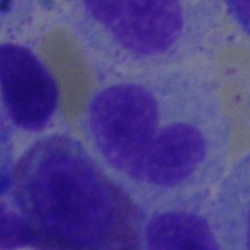Morphological class = band neutrophil.